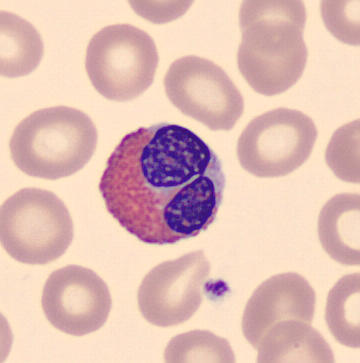

This is an eosinophilic granulocyte.